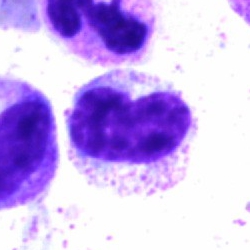

Impression → metamyelocyte.